Bone marrow aspirate smear. Cropped around one cell: 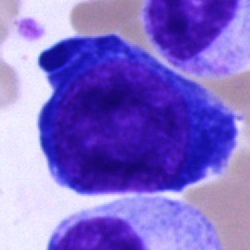
Morphology → pronormoblast.